Bone marrow smear
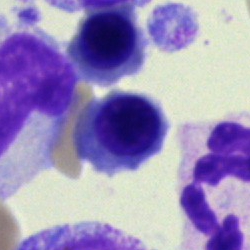 Morphological class = erythroblast.